Bone marrow smear
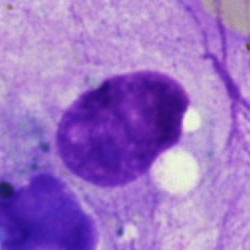 Q: What is shown here?
A: An artefact.